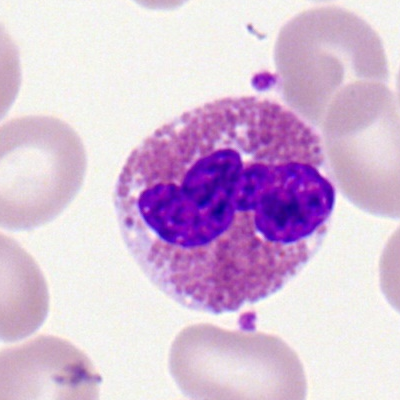Showing an eosinophilic granulocyte.